Brightfield microscopy, 40× oil immersion. Bone marrow aspirate smear: 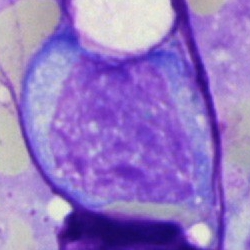 The classification is progranulocyte.